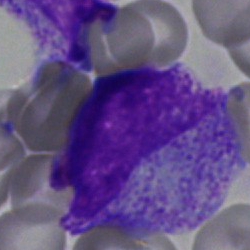

The cell shown is a myelocyte.